May-Grünwald-Giemsa/Pappenheim stain; bone marrow smear; field centered on one cell
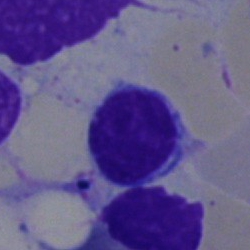Q: What type of cell is this?
A: Lymphocyte.